Bone marrow smear · MGG-stained — 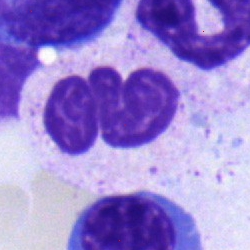

Cell = neutrophil (segmented).